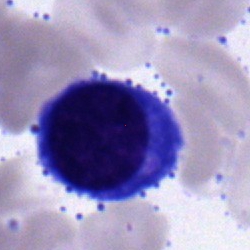Classification: nucleated red cell.